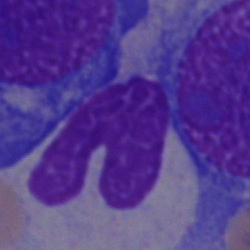Specimen: bone marrow smear.
Cell type: artifact.